Bone marrow aspirate smear:
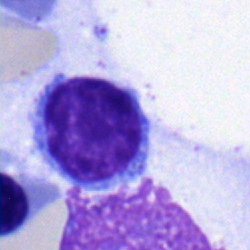
{"cell_type": "lymphocyte", "lineage": "lymphoid"}